Bone marrow aspirate smear.
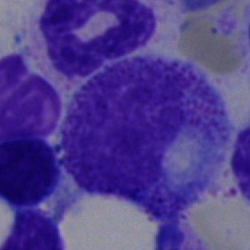 Progranulocyte.